Bone marrow smear; 250 by 250 pixels:
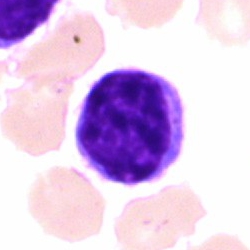Cell type: lymphocyte.